Image size 400×400. Peripheral blood film — 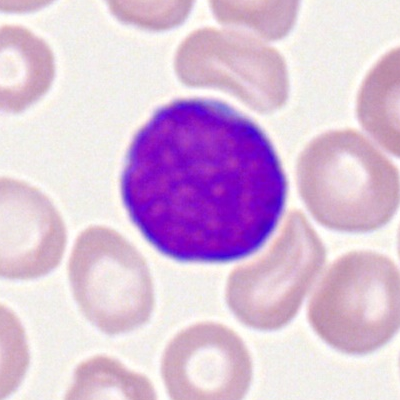

Impression — myeloid blast.